Cell of interest centered in the field; bone marrow aspirate smear; 40× objective, oil immersion.
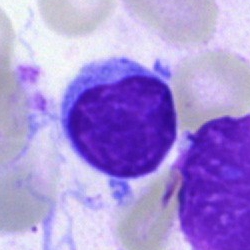

Q: What is shown here?
A: A lymphocyte.